Bone marrow aspirate smear
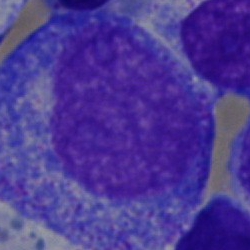Cell type: progranulocyte.